Bone marrow smear.
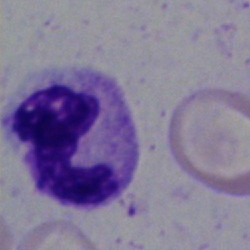 This is a polymorphonuclear neutrophil.